Single-cell crop. Bone marrow aspirate smear: 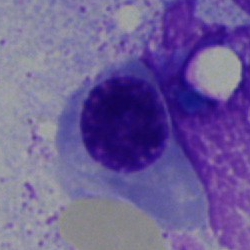
Q: What is shown here?
A: This is a nucleated red blood cell.